250 by 250 pixels; bone marrow aspirate smear.
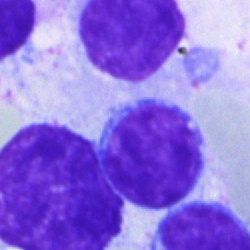 Cell at the center identified as a lymphocyte.